Bone marrow aspirate smear: 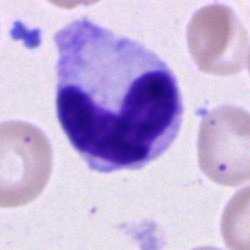
Showing a stab cell.